Bone marrow smear · field centered on one cell — 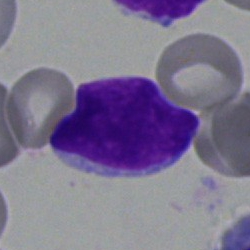 Morphological class = lymphocyte.